Bone marrow aspirate smear: 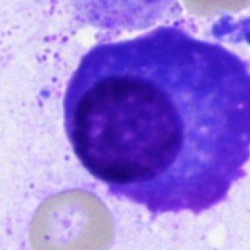

Morphology — plasma cell.